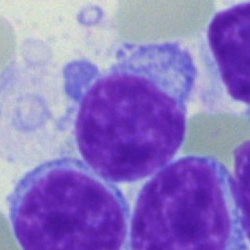

Specimen: bone marrow aspirate smear.
Morphological class: lymphocyte.
Lineage: lymphoid.